250×250 px; cropped around one cell; bone marrow aspirate smear — 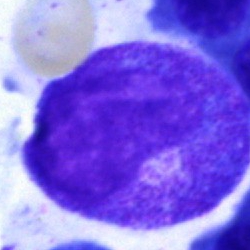 Specimen: bone marrow aspirate smear.
Classification: promyelocyte.